Bone marrow smear · Pappenheim-stained.
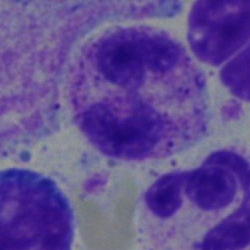 Morphology consistent with a segmented neutrophil.